Bone marrow smear
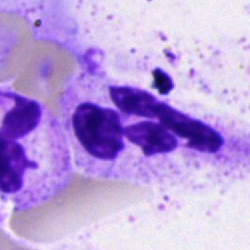 Specimen: bone marrow smear.
Cell type: polymorphonuclear neutrophil.
Lineage: myeloid.